Bone marrow aspirate smear
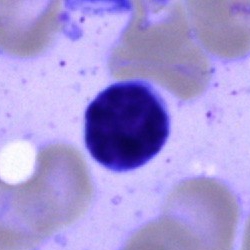 Lymphocyte.